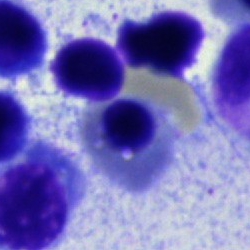
Q: What is shown here?
A: This is a normoblast.